Bone marrow smear
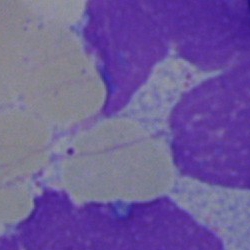
Specimen: bone marrow aspirate smear.
Morphological class: artifact.